Bone marrow smear · May-Grünwald-Giemsa/Pappenheim stain · brightfield, 40× oil-immersion objective
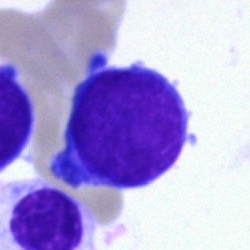 The classification is blast.